Brightfield, 40× oil-immersion objective. Bone marrow smear.
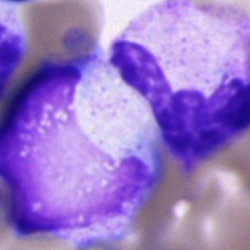

Morphology → unidentifiable cell.